Cropped around one cell · bone marrow smear:
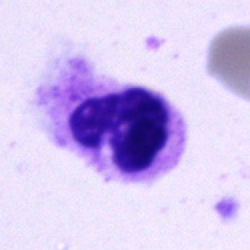
Cell type — neutrophil (segmented).